Bone marrow aspirate smear:
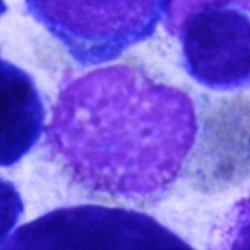Artifact.